Peripheral blood film — 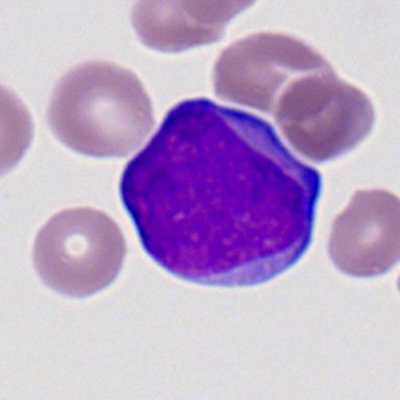

Specimen: peripheral blood film.
Morphological class: myeloid blast.